Bone marrow smear.
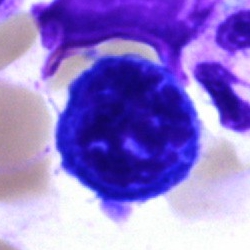Morphology → artefact.